Bone marrow aspirate smear.
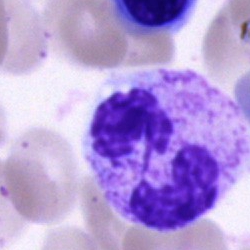
Showing a neutrophil (segmented).